Bone marrow aspirate smear: 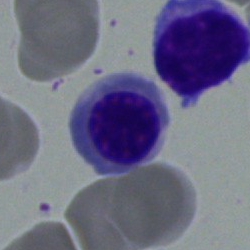
A nucleated red blood cell.